Bone marrow aspirate smear — 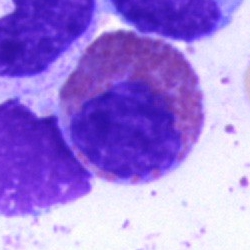Cell: eosinophilic granulocyte.